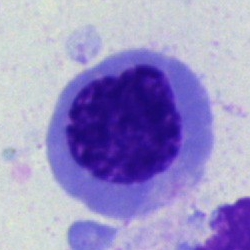 Bone marrow smear showing an erythroblast.